Bone marrow smear:
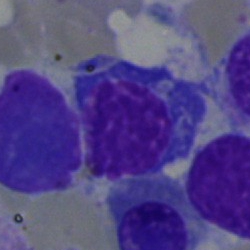

Impression → normoblast.